Bone marrow smear · image size 250×250: 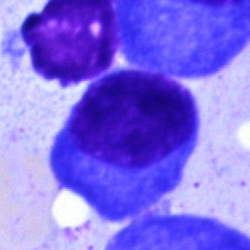 The cell shown is a plasmacyte.